Image size 250×250. Bone marrow aspirate smear.
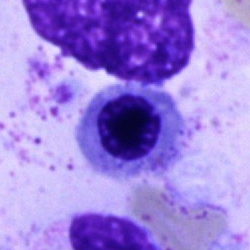Classification = normoblast.